Cropped around one cell · bone marrow aspirate smear — 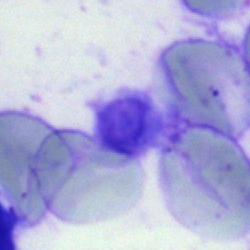

Classification = artifact.